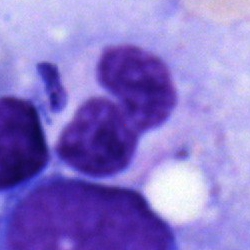 Specimen: bone marrow aspirate smear.
Cell type: stab cell.